Bone marrow aspirate smear
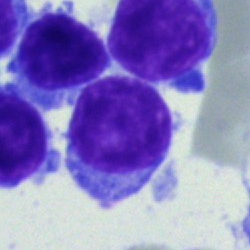

This is a lymphocyte.